Bone marrow smear
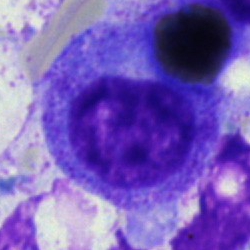 A promyelocyte.